Field centered on one cell; bone marrow aspirate smear:
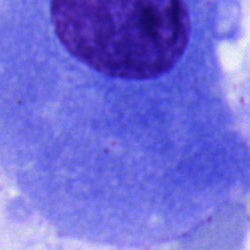
This is a plasmacyte.